Bone marrow smear:
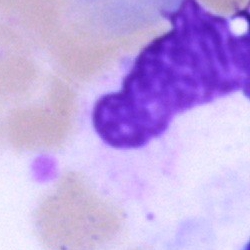Cell type — artifact.